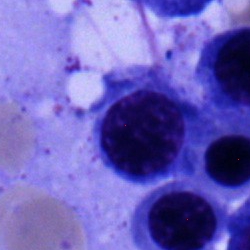
The cell shown is an erythroblast.